Cropped around one cell · bone marrow smear — 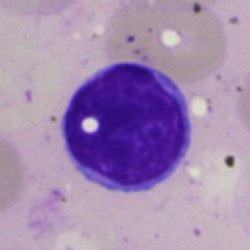

Morphology consistent with a lymphocyte.